Single-cell crop. Bone marrow smear — 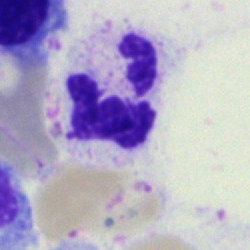Segmented neutrophil.